250×250. Bone marrow aspirate smear: 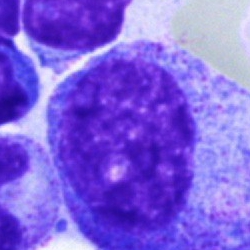Morphology consistent with a progranulocyte.